Bone marrow aspirate smear: 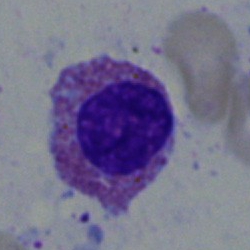 Specimen: bone marrow aspirate smear.
Classification: eosinophilic granulocyte.